Bone marrow smear:
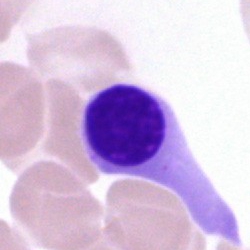Q: What is the morphological classification of this cell?
A: It is a normoblast.